Bone marrow aspirate smear. MGG-stained.
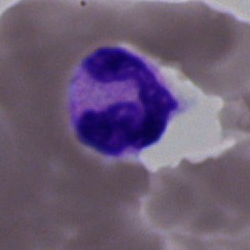

Morphological class = segmented neutrophil.